Brightfield, 100× oil-immersion objective. Peripheral blood smear.
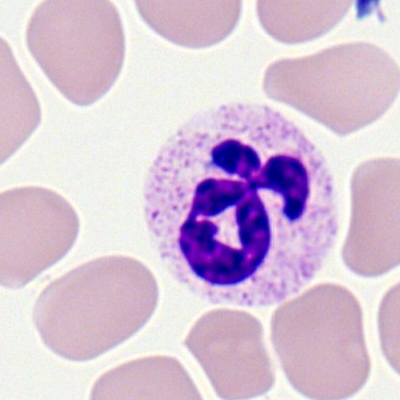

A neutrophil (segmented).